Bone marrow smear; 40× objective, oil immersion
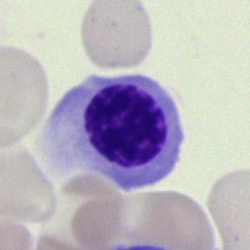

Cell type = nucleated red cell.